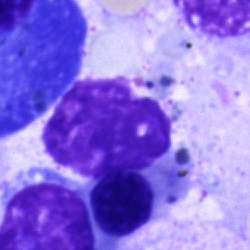

Specimen: bone marrow aspirate smear.
Cell: artefact.